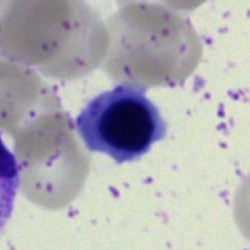Normoblast.